Bone marrow aspirate smear. 250×250
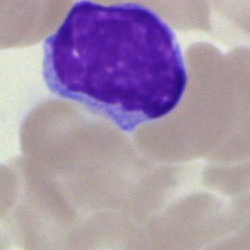 Morphology consistent with a lymphocyte.